Peripheral blood film. 400×400 px
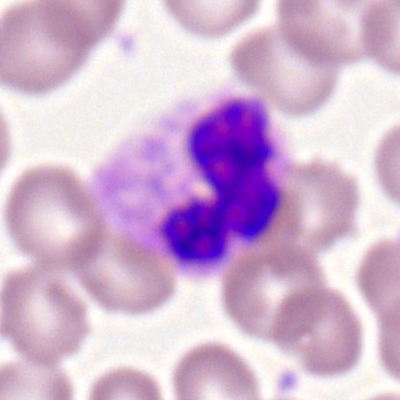 This is a segmented neutrophil.